40× objective, oil immersion · cropped around one cell · bone marrow aspirate smear
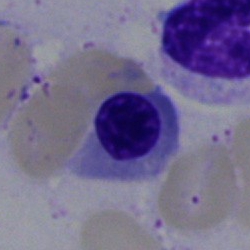

Classification — nucleated red cell.